Bone marrow smear. Single-cell crop.
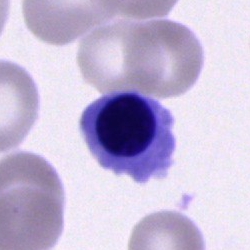 Impression → erythroblast.